Cropped around one cell. Bone marrow aspirate smear — 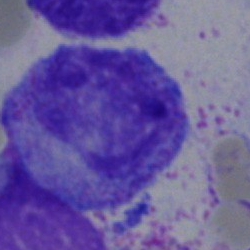Progranulocyte.